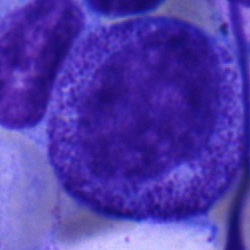

Cell at the center identified as a progranulocyte.